Bone marrow smear · field centered on one cell · image size 250×250: 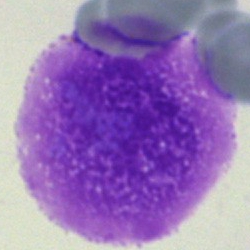This is an artifact.